Brightfield microscopy, 40× oil immersion; bone marrow smear
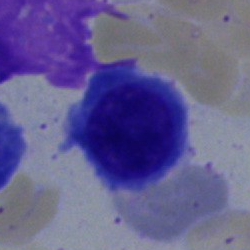
Morphological class — normoblast.